Bone marrow aspirate smear
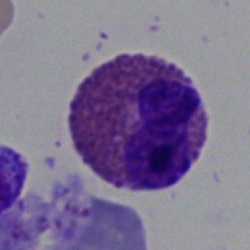
Q: Identify the cell.
A: Eosinophilic granulocyte.